Bone marrow smear; Pappenheim-stained — 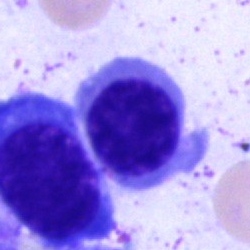 Q: What is the morphological classification of this cell?
A: It is an erythroblast.